Bone marrow aspirate smear — 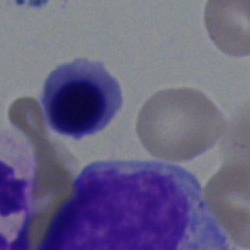

Showing a nucleated red blood cell.